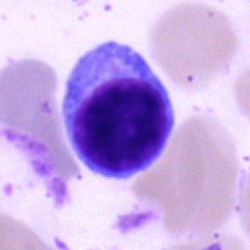Single-cell crop from a bone marrow smear: lymphocyte.